Bone marrow aspirate smear: 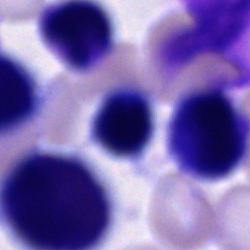

Classification = unidentifiable cell.